Bone marrow aspirate smear · May-Grünwald-Giemsa/Pappenheim stain:
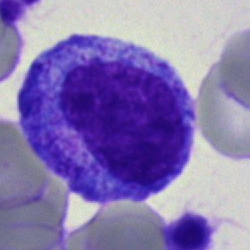A promyelocyte.